250 by 250 pixels · bone marrow aspirate smear · 40× objective, oil immersion
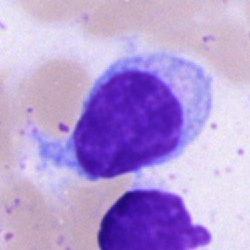

Specimen: bone marrow smear.
Cell: lymphocyte.